Bone marrow aspirate smear; 40× objective, oil immersion; image size 250×250.
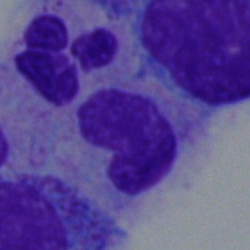 Classification = neutrophil (segmented).